Bone marrow smear:
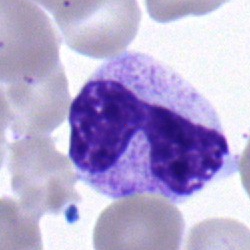
Specimen: bone marrow smear.
Classification: stab cell.